Pappenheim-stained; bone marrow smear; 40× objective, oil immersion — 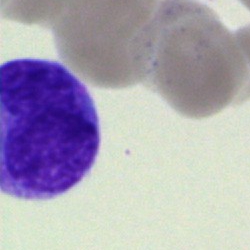

Q: What is the morphological classification of this cell?
A: This is an unidentifiable cell.